May-Grünwald-Giemsa stain · 40× oil immersion · bone marrow aspirate smear
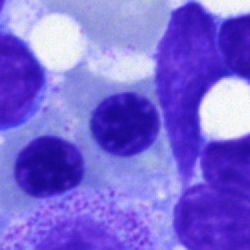 Nucleated red cell.